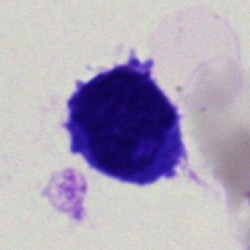 Specimen: bone marrow smear.
Cell: blast.